Bone marrow aspirate smear: 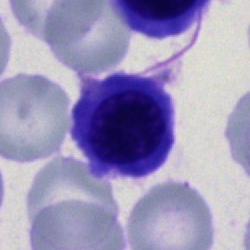
Cell: erythroblast.